Bone marrow smear — 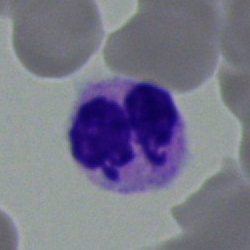
This is a polymorphonuclear neutrophil.